Bone marrow aspirate smear: 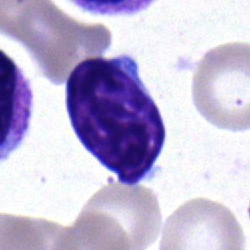

{"cell_type": "lymphocyte"}